Brightfield, 100× oil-immersion objective; peripheral blood film; field centered on one cell: 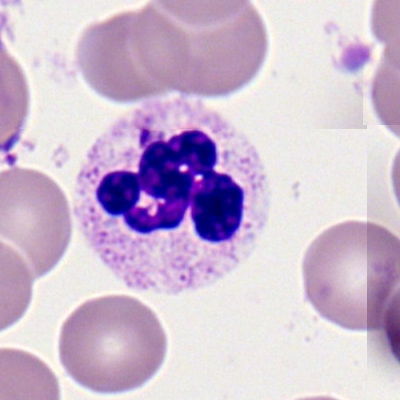 Classification — neutrophil (segmented).